Bone marrow aspirate smear — 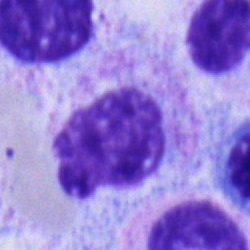

Impression → metamyelocyte.